Bone marrow aspirate smear; 40× oil immersion; May-Grünwald-Giemsa/Pappenheim stain:
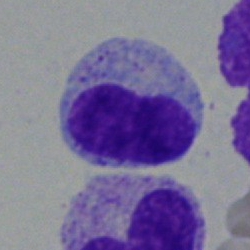

A metamyelocyte.